Bone marrow aspirate smear: 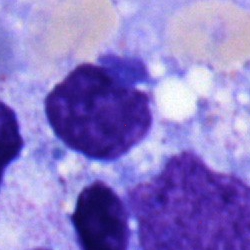

Morphology — lymphocyte.